Bone marrow aspirate smear:
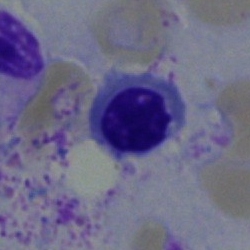 Q: Identify the cell.
A: A nucleated red blood cell.